Brightfield, 40× oil-immersion objective. Bone marrow smear. Cell of interest centered in the field — 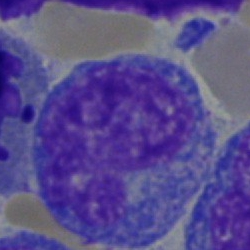
The cell shown is a blast.